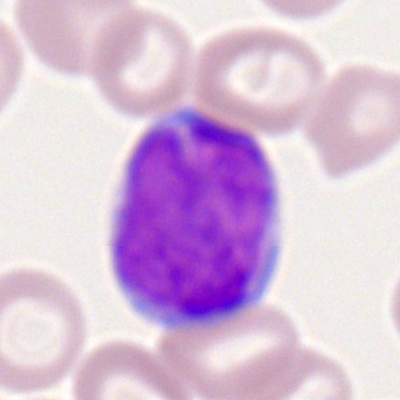The morphological class is myeloid blast.